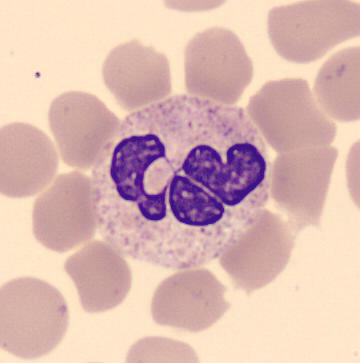

Morphology — segmented neutrophil.